Bone marrow smear — 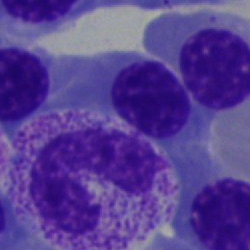
A band neutrophil.